Bone marrow aspirate smear; cell of interest centered in the field
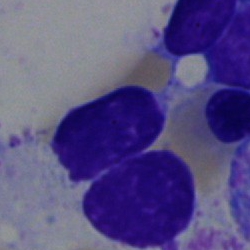
This is an artifact.